Image size 400×400; peripheral blood film
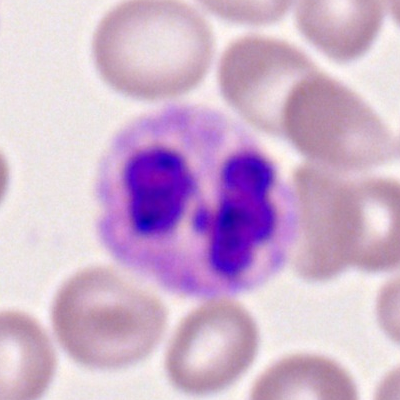

Showing a neutrophil (segmented).